Bone marrow smear; brightfield microscopy, 40× oil immersion; 250×250 px
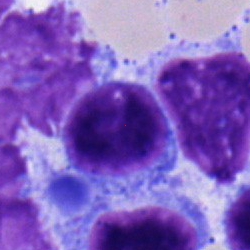Morphology consistent with a lymphocyte.